Cell of interest centered in the field. MGG-stained. Bone marrow smear
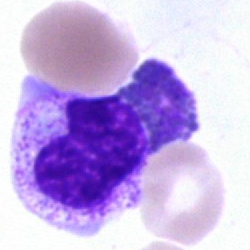Morphological class — myelocyte.